Bone marrow smear:
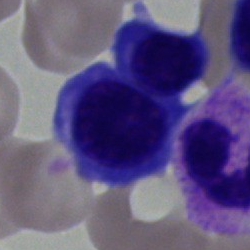

Q: What cell is this?
A: It is a normoblast.